Bone marrow aspirate smear
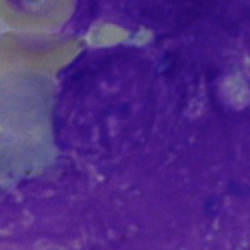Artifact.